Bone marrow aspirate smear:
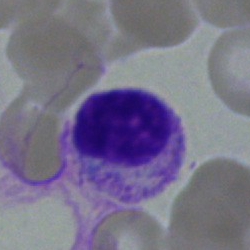The cell type is myelocyte.